Bone marrow aspirate smear: 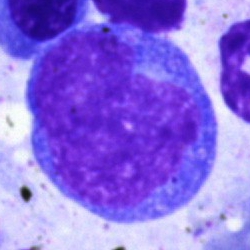 Specimen: bone marrow aspirate smear.
Morphological class: proerythroblast.